May-Grünwald-Giemsa/Pappenheim stain. Bone marrow aspirate smear: 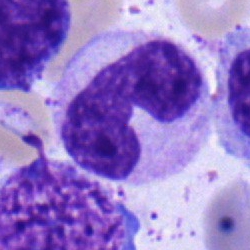This is a band neutrophil.